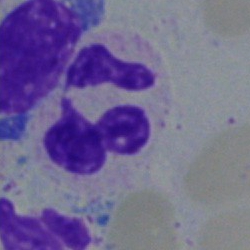 Bone marrow aspirate smear, cell at the center — polymorphonuclear neutrophil.